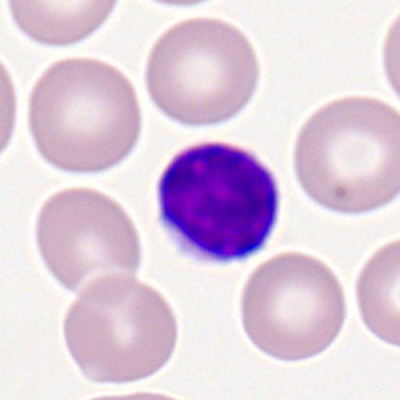 The cell shown is a lymphocyte.